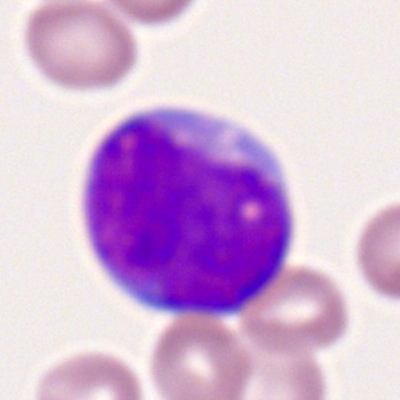Myeloblast.